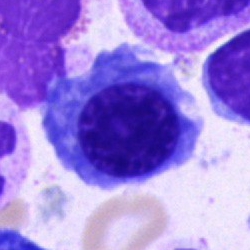 The cell type is nucleated red blood cell.